Bone marrow smear:
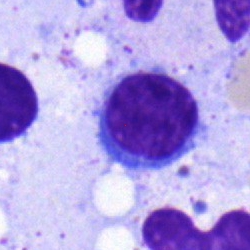

Cell at the center identified as a lymphocyte.